40× oil immersion. Bone marrow aspirate smear: 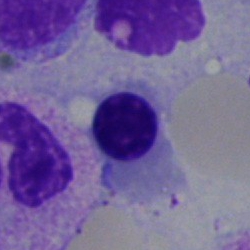 Specimen: bone marrow smear.
Classification: nucleated red blood cell.
Lineage: erythroid.